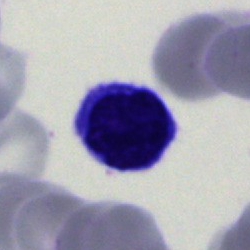Specimen: bone marrow aspirate smear.
Morphological class: lymphocyte.